Bone marrow smear · May-Grünwald-Giemsa/Pappenheim stain
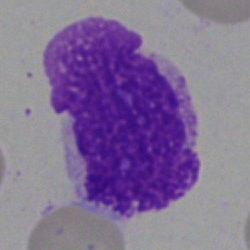Cell at the center identified as an artifact.